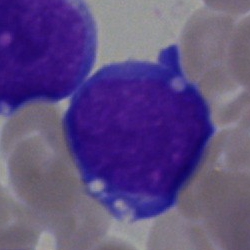The classification is blast cell.